Bone marrow smear — 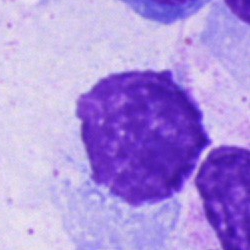 Q: What is shown here?
A: Artifact.